Bone marrow smear — 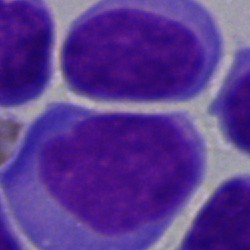
Q: What is shown here?
A: It is a blast.